250×250 · brightfield, 40× oil-immersion objective · bone marrow smear — 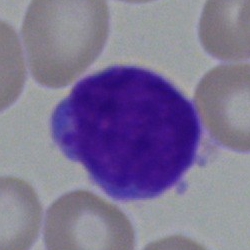

Specimen: bone marrow smear.
Classification: blast cell.